Cropped around one cell; image size 250×250; bone marrow smear: 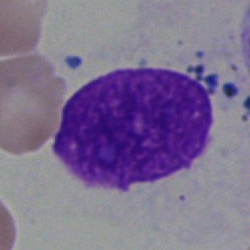 The cell shown is an artefact.